250 by 250 pixels; bone marrow aspirate smear
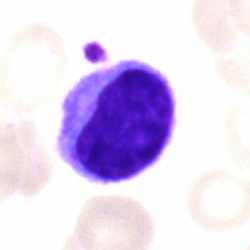
Cell at the center identified as a lymphocyte.